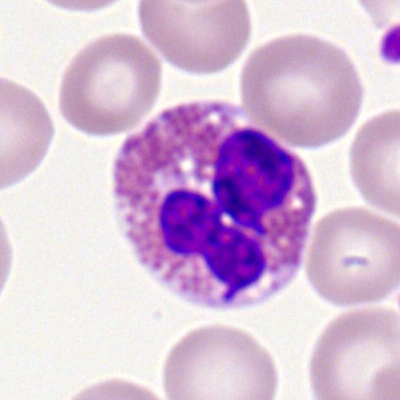 The cell shown is an eosinophilic granulocyte.